Bone marrow smear.
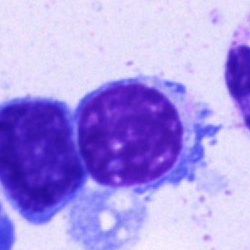
Morphological class: lymphocyte.